250×250 px. Bone marrow aspirate smear
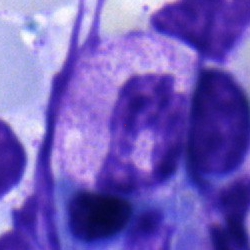

A polymorphonuclear neutrophil.